Bone marrow smear · cell of interest centered in the field · May-Grünwald-Giemsa stain — 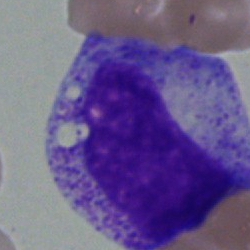

The cell shown is a myelocyte.